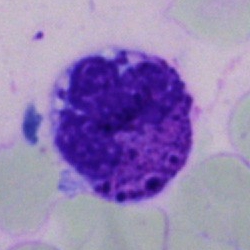 Basophilic granulocyte.